Bone marrow smear
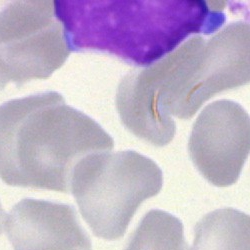
Classification = unidentifiable cell.